Bone marrow aspirate smear
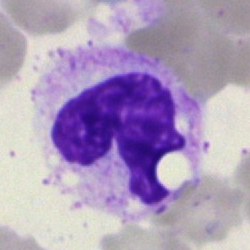 Impression → band-form neutrophil.